Bone marrow aspirate smear
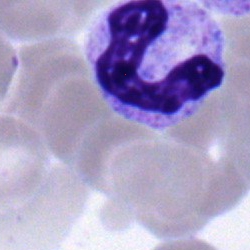
{"cell_type": "band-form neutrophil"}